Bone marrow aspirate smear.
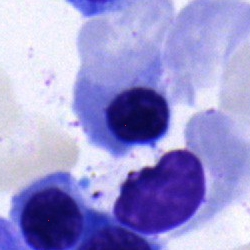Impression — nucleated red blood cell.